Bone marrow smear: 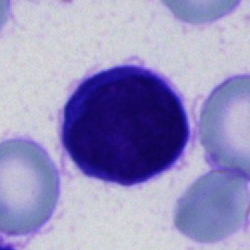Showing an unidentifiable cell.